40× oil immersion · bone marrow aspirate smear: 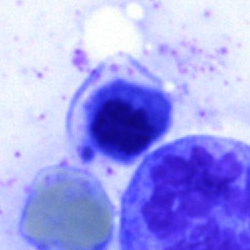

A nucleated red cell.